Brightfield, 40× oil-immersion objective; May-Grünwald-Giemsa/Pappenheim stain; bone marrow aspirate smear.
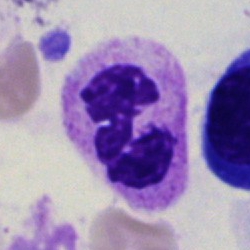

{"cell_type": "neutrophil (segmented)", "lineage": "myeloid"}